Bone marrow smear. Cropped around one cell.
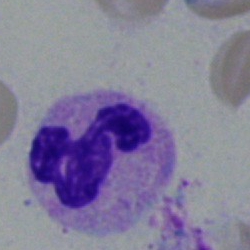Showing a neutrophil (segmented).